Bone marrow aspirate smear.
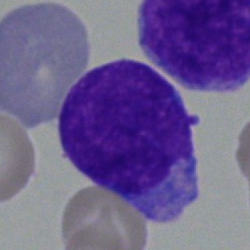

Q: Which cell type is shown here?
A: A blast cell.